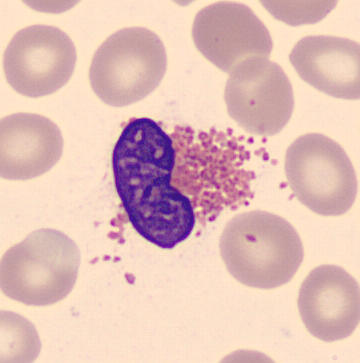
Specimen: peripheral blood smear.
Cell: eosinophilic granulocyte.